Field centered on one cell. Bone marrow aspirate smear: 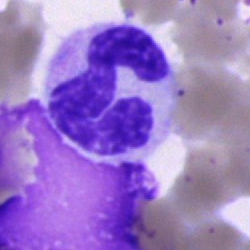Cell — neutrophil (segmented).